40× oil immersion; bone marrow smear; 250×250 — 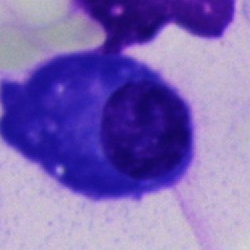

Morphological class — plasmacyte.